Pappenheim-stained; bone marrow aspirate smear:
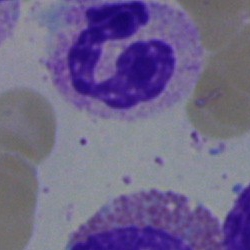

Morphology consistent with a neutrophil (segmented).